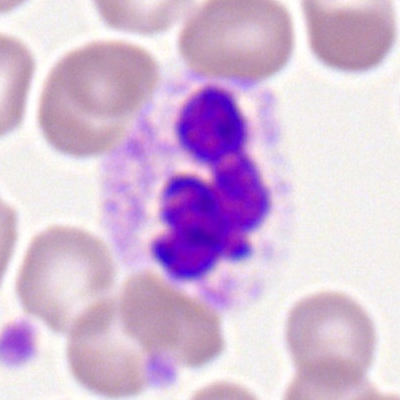Specimen: peripheral blood film.
Morphological class: segmented neutrophil.
Lineage: myeloid.